Bone marrow aspirate smear.
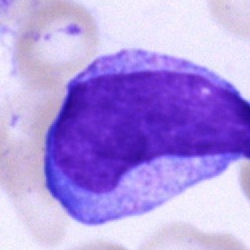Classification: promyelocyte.